40× oil immersion · May-Grünwald-Giemsa/Pappenheim stain · bone marrow aspirate smear.
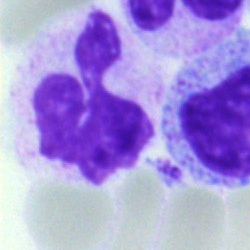

Morphology consistent with a neutrophil (segmented).